Pappenheim-stained; bone marrow smear
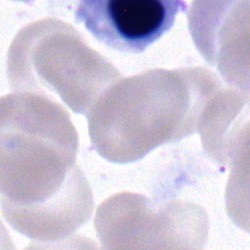Q: Identify the cell.
A: A normoblast.